Field centered on one cell; bone marrow smear; 250×250 px: 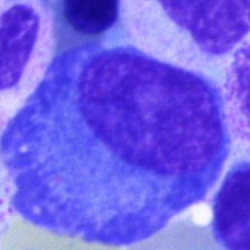
Specimen: bone marrow smear.
Cell: plasmacyte.
Lineage: lymphoid.